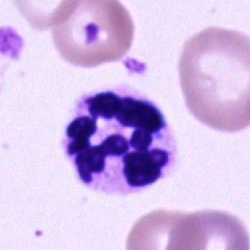
This is a neutrophil (segmented).